Bone marrow smear: 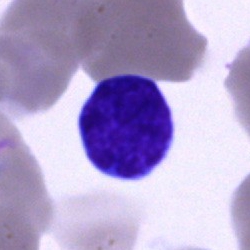
Showing a lymphocyte.